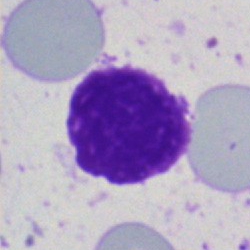

Impression → artifact.